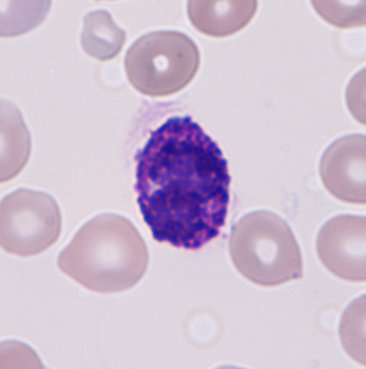

A basophilic granulocyte on a peripheral blood smear.